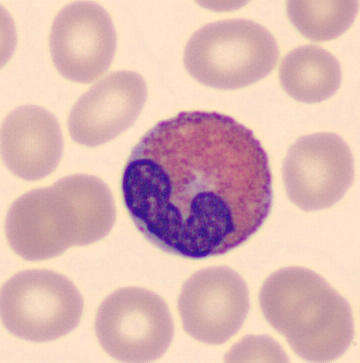

Specimen: peripheral blood film.
Cell: eosinophil.
Lineage: myeloid.